Pappenheim-stained; cell of interest centered in the field; bone marrow aspirate smear
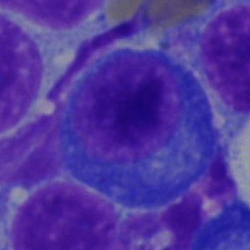 Cell at the center identified as a plasmacyte.